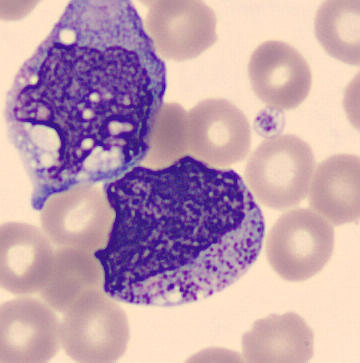 Q: What cell is this?
A: This is a progranulocyte.

Preparation: MGG-stained. Peripheral blood smear. Cell of interest centered in the field.